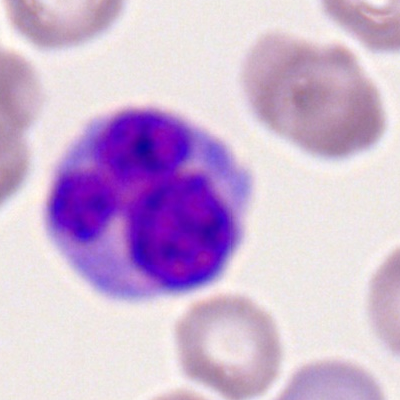

{"cell_type": "monocyte", "lineage": "myeloid"}